Brightfield microscopy, 40× oil immersion; 250×250; bone marrow aspirate smear.
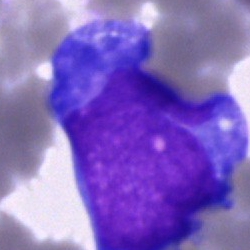

Morphology consistent with a blast.